Image size 250×250 · bone marrow aspirate smear · 40× oil immersion: 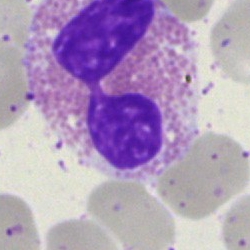

Morphology — eosinophilic granulocyte.